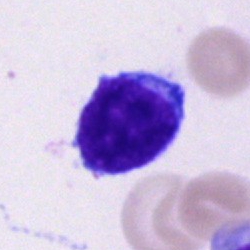 Morphological class: lymphocyte.